Image size 250×250 · bone marrow aspirate smear — 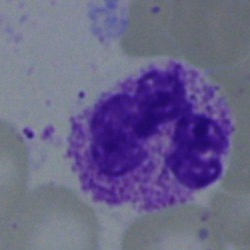
Showing a polymorphonuclear neutrophil.